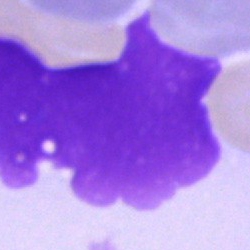

Specimen: bone marrow smear.
Classification: artefact.